Bone marrow aspirate smear; image size 250×250; field centered on one cell: 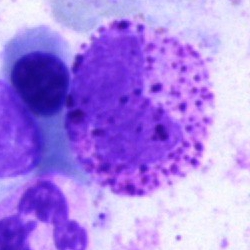

Morphological class: basophilic granulocyte.